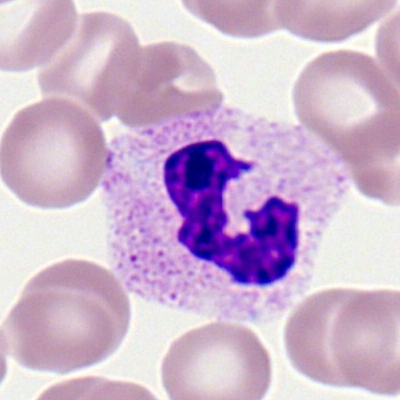The classification is neutrophil (segmented).